40× oil immersion. Field centered on one cell. Bone marrow smear — 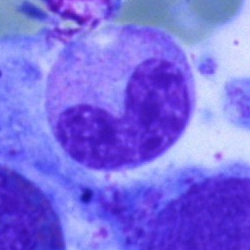 Q: What is the morphological classification of this cell?
A: Band-form neutrophil.